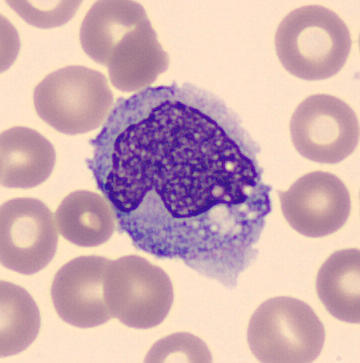
Morphological class: monocyte.
Peripheral blood film.